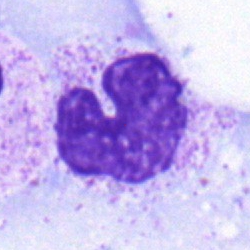
Bone marrow smear showing a band neutrophil.